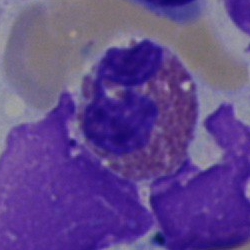Classification = eosinophil.